Bone marrow smear.
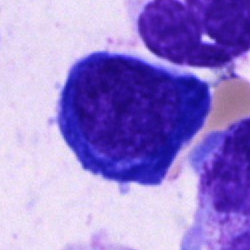

This is a normoblast.